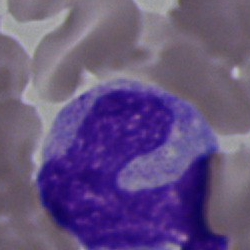Morphological class — monocyte.